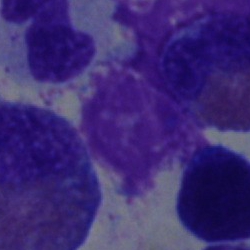The classification is artefact.